Bone marrow smear. MGG-stained:
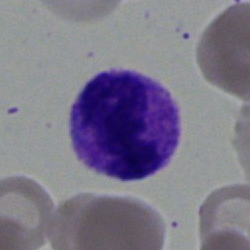Morphology → polymorphonuclear neutrophil.